Bone marrow smear
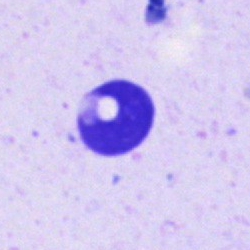

Showing an artefact.